May-Grünwald-Giemsa/Pappenheim stain. Single-cell crop. Bone marrow smear
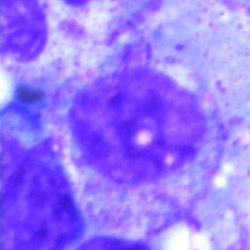 Q: What type of cell is this?
A: Metamyelocyte.